Bone marrow aspirate smear. Single-cell crop. May-Grünwald-Giemsa/Pappenheim stain: 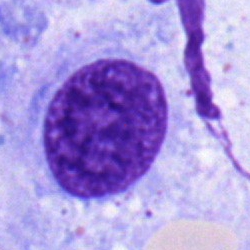A lymphocyte.